Bone marrow aspirate smear; 250×250; single-cell crop:
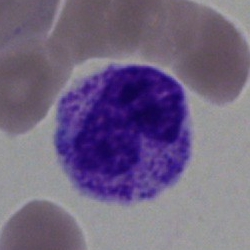
Classification — band-form neutrophil.